May-Grünwald-Giemsa/Pappenheim stain · cell of interest centered in the field · bone marrow aspirate smear.
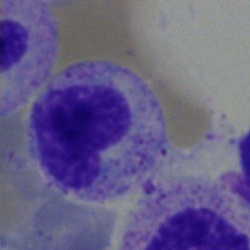 Classification — metamyelocyte.